Bone marrow aspirate smear:
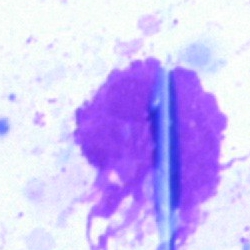 Impression — artifact.